Cropped around one cell. Bone marrow smear
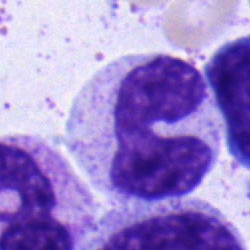 Showing a neutrophil (band).